Bone marrow aspirate smear — 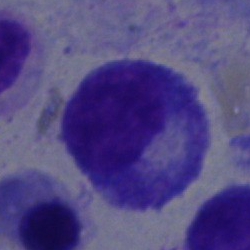

Impression → promyelocyte.